May-Grünwald-Giemsa/Pappenheim stain; field centered on one cell; bone marrow aspirate smear — 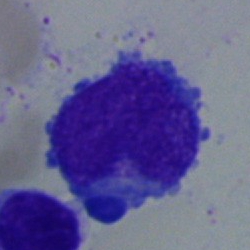
Q: Which cell type is shown here?
A: A blast cell.